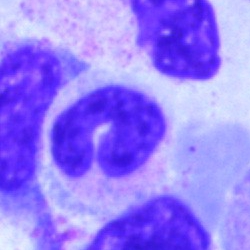 Q: What is shown here?
A: This is a band neutrophil.